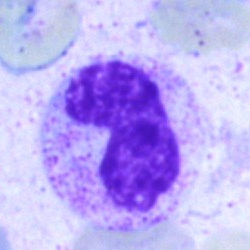
Specimen: bone marrow smear.
Cell: band-form neutrophil.
Lineage: myeloid.